Bone marrow aspirate smear. Field centered on one cell — 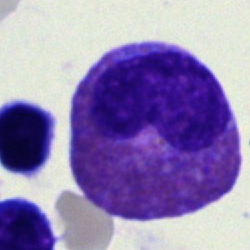Showing an eosinophilic granulocyte.